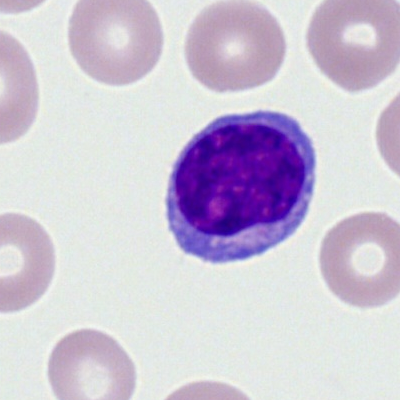
Single-cell crop from a peripheral blood smear: typical lymphocyte.